250×250 · bone marrow smear
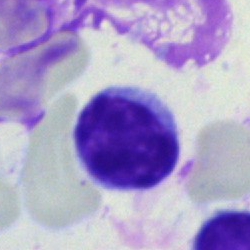

Showing a lymphocyte.